Bone marrow aspirate smear:
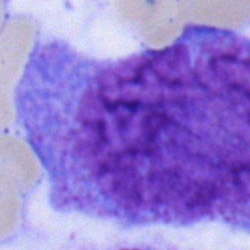 Q: What cell is this?
A: A myelocyte.